Bone marrow smear · Pappenheim-stained — 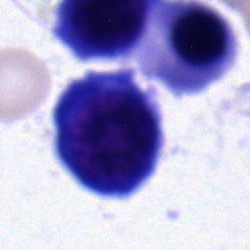Q: What cell is this?
A: It is a normoblast.